Bone marrow aspirate smear:
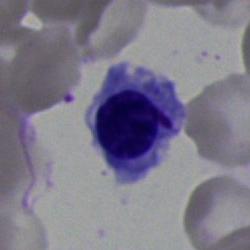

{"cell_type": "nucleated red cell", "lineage": "erythroid"}